Peripheral blood smear · Romanowsky-type stain: 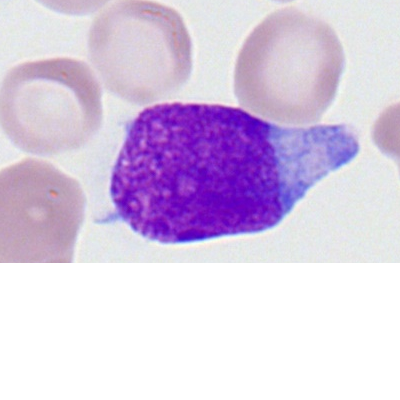The cell is myeloblast.